Cropped around one cell. Bone marrow smear:
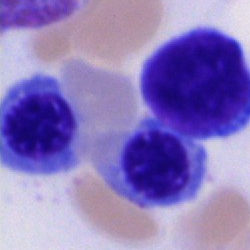
Q: Identify the cell.
A: Erythroblast.